Bone marrow aspirate smear
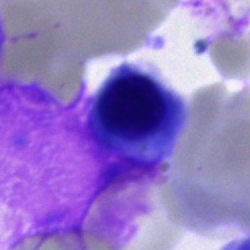 Showing an artefact.